Bone marrow smear. 250×250. Brightfield microscopy, 40× oil immersion — 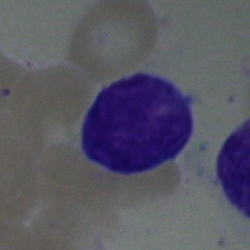Classification = lymphocyte.